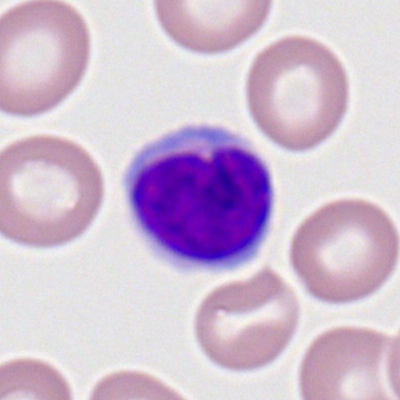The cell type is typical lymphocyte.